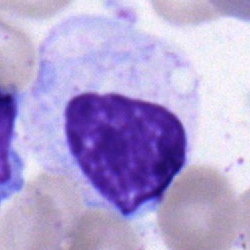Single-cell crop from a bone marrow smear: myelocyte.